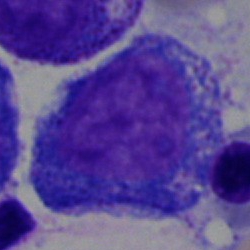Q: What type of cell is this?
A: Progranulocyte.